Bone marrow aspirate smear:
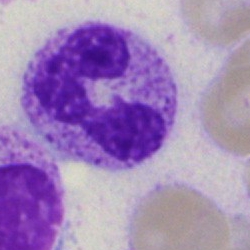

Classification: neutrophil (segmented).